Image size 250×250; bone marrow aspirate smear — 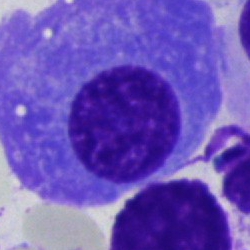

{"cell_type": "plasmacyte", "lineage": "lymphoid"}